Bone marrow aspirate smear · 250×250 · brightfield microscopy, 40× oil immersion.
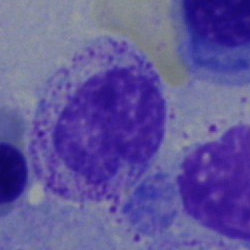
Showing a myelocyte.